250×250. Bone marrow smear. MGG-stained — 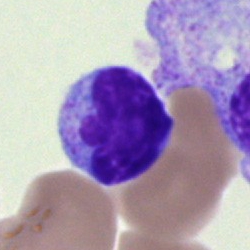

{"cell_type": "lymphocyte"}